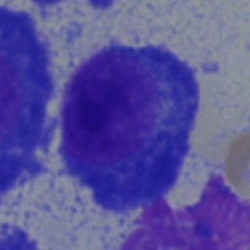 The classification is plasmacyte.